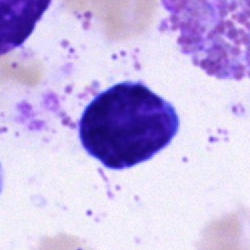Morphology consistent with a lymphocyte.